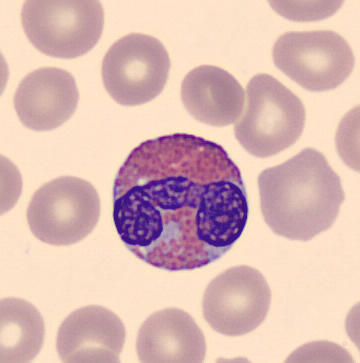

Specimen: peripheral blood film.
Morphological class: eosinophilic granulocyte.
Lineage: myeloid.